Bone marrow aspirate smear
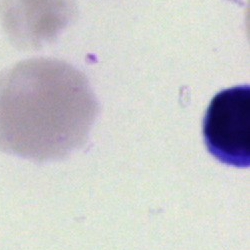

Classification: lymphocyte.